Pappenheim-stained; bone marrow aspirate smear; brightfield microscopy, 40× oil immersion:
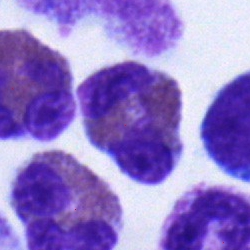

{"cell_type": "eosinophilic granulocyte", "lineage": "myeloid"}